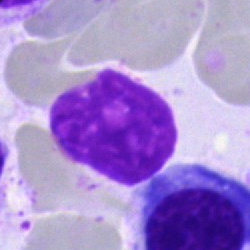 Specimen: bone marrow smear.
Classification: artifact.